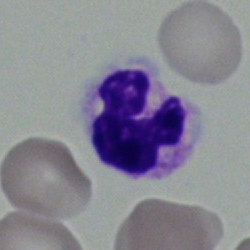
Q: What type of cell is this?
A: This is a polymorphonuclear neutrophil.